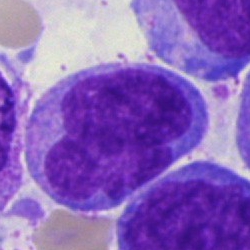
Q: Identify the cell.
A: Monocyte.